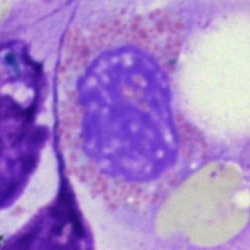
Cell type = eosinophil.